Bone marrow aspirate smear; brightfield microscopy, 40× oil immersion — 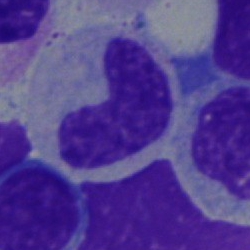 Morphology consistent with a stab cell.